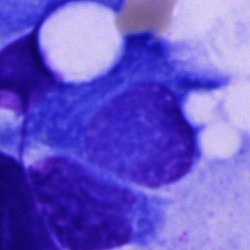

Q: What is shown here?
A: This is a plasma cell.